Bone marrow aspirate smear.
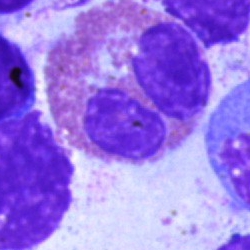
Cell type = eosinophil.